Bone marrow smear — 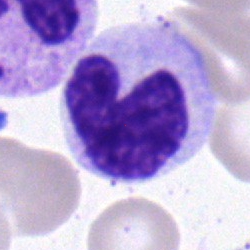Specimen: bone marrow aspirate smear.
Classification: stab cell.